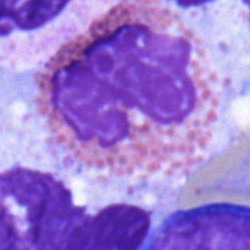Q: What is the morphological classification of this cell?
A: Eosinophil.